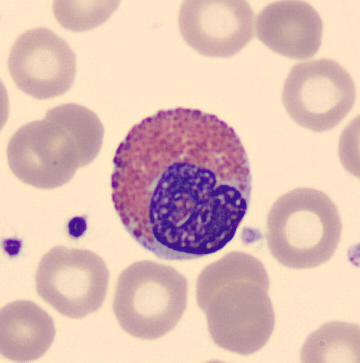 Specimen: peripheral blood film.
Morphological class: eosinophilic granulocyte.
Lineage: myeloid.